Bone marrow smear:
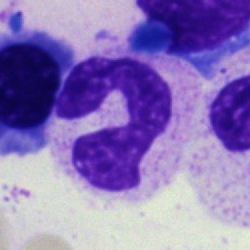Showing a polymorphonuclear neutrophil.